Cell of interest centered in the field · peripheral blood film · Romanowsky-type stain.
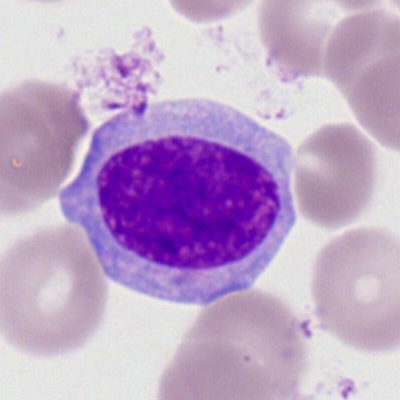 Specimen: peripheral blood smear.
Cell type: myeloblast.
Lineage: myeloid.